Field centered on one cell · bone marrow smear
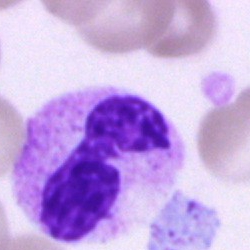Showing a segmented neutrophil.